Bone marrow aspirate smear:
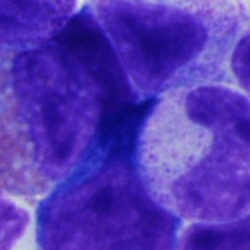

Q: Identify the cell.
A: A proerythroblast.